Bone marrow smear. Field centered on one cell:
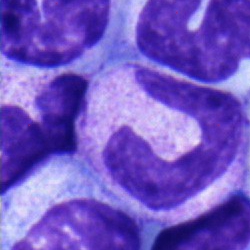
Cell at the center identified as a polymorphonuclear neutrophil.